Bone marrow smear
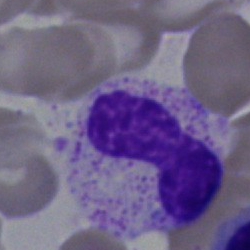This is a band neutrophil.